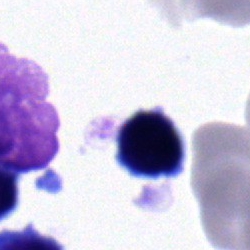Q: What is the morphological classification of this cell?
A: This is a lymphocyte.